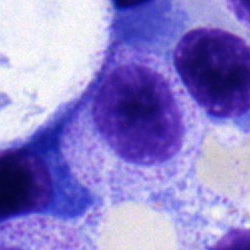

The cell is myelocyte.